Bone marrow smear
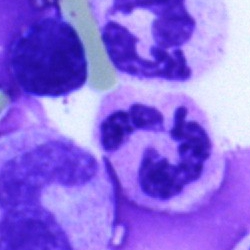

Specimen: bone marrow aspirate smear.
Classification: polymorphonuclear neutrophil.